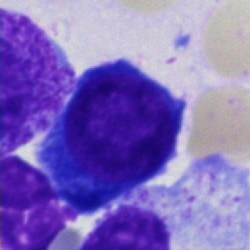Classification: erythroblast.